Bone marrow smear. 250 by 250 pixels: 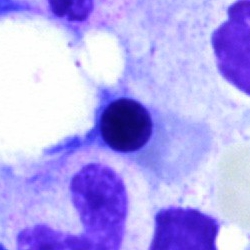
{"cell_type": "nucleated red blood cell"}